Bone marrow smear — 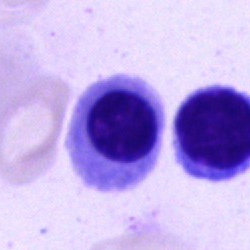This is a nucleated red blood cell.